Bone marrow smear. 250×250.
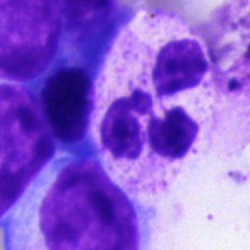 Showing a neutrophil (segmented).